MGG-stained. Bone marrow smear.
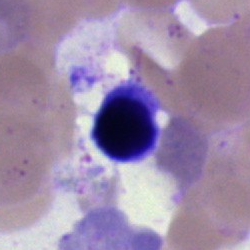

Artifact.